Bone marrow aspirate smear.
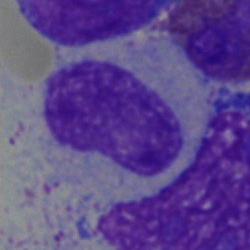 The cell type is neutrophil (band).